MGG-stained · bone marrow aspirate smear · brightfield microscopy, 40× oil immersion:
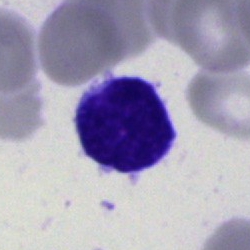 Q: What type of cell is this?
A: Blast cell.